Brightfield, 40× oil-immersion objective; bone marrow smear; 250 by 250 pixels — 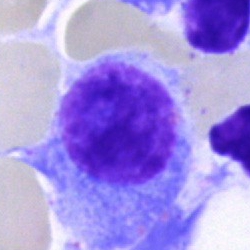 The morphological class is plasmacyte.